Bone marrow aspirate smear
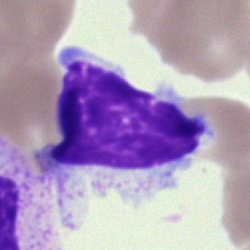
Classification: lymphocyte.